40× objective, oil immersion · 250×250 · bone marrow aspirate smear — 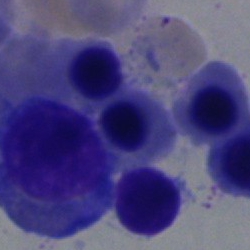

Q: What is the morphological classification of this cell?
A: An erythroblast.